Bone marrow aspirate smear — 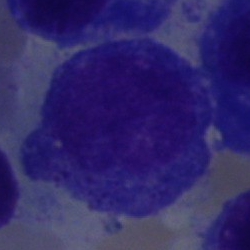

Classification — promyelocyte.